Bone marrow aspirate smear:
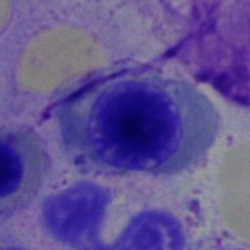 Morphology — nucleated red cell.